Bone marrow smear
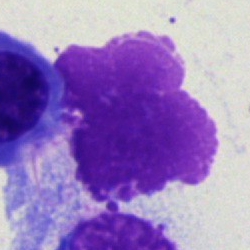{"cell_type": "artefact"}